Bone marrow aspirate smear — 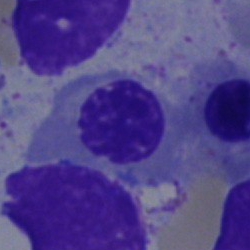 Showing a nucleated red blood cell.